Bone marrow smear; MGG-stained; image size 250×250 — 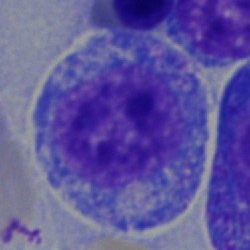Progranulocyte.